Brightfield microscopy, 40× oil immersion · bone marrow smear:
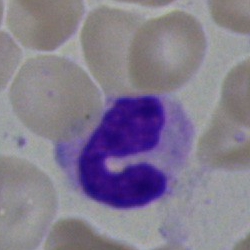
Morphological class = band neutrophil.